Peripheral blood film: 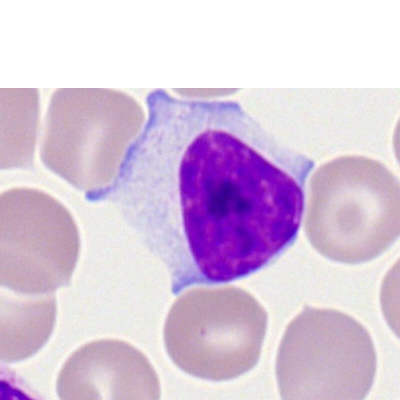

Q: What is the morphological classification of this cell?
A: A typical lymphocyte.